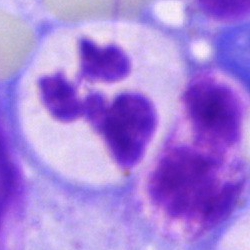 Specimen: bone marrow aspirate smear.
Morphological class: segmented neutrophil.
Lineage: myeloid.